40× oil immersion. 250 by 250 pixels. Bone marrow aspirate smear.
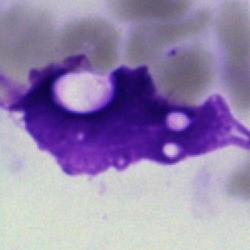An artifact.